Bone marrow smear.
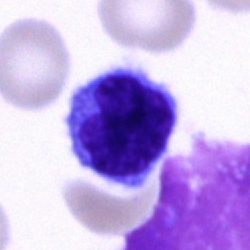 A lymphocyte.